Bone marrow aspirate smear
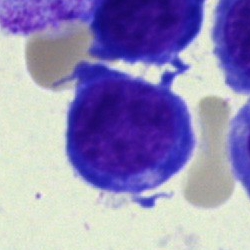

The cell is pronormoblast.